Peripheral blood film
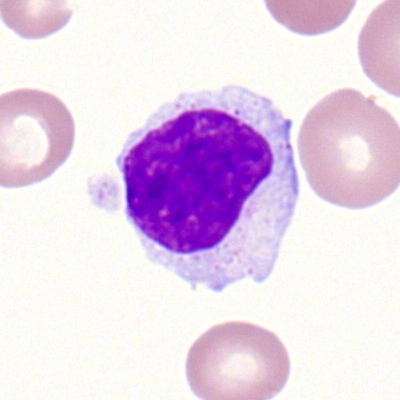
Cell: lymphocyte.